Bone marrow aspirate smear — 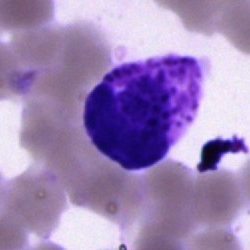 Basophilic granulocyte.